Single-cell crop · bone marrow smear.
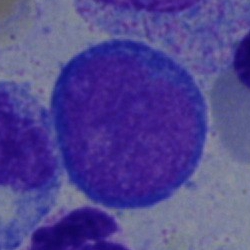Showing a blast cell.